Bone marrow aspirate smear
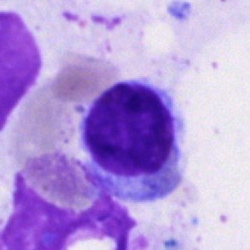 Morphology consistent with a lymphocyte.